Bone marrow aspirate smear.
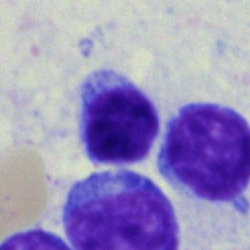{"cell_type": "lymphocyte"}